Bone marrow aspirate smear — 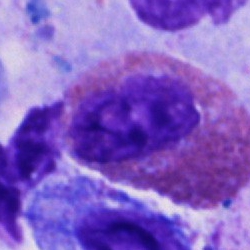 Classification = eosinophilic granulocyte.